Bone marrow aspirate smear; brightfield microscopy, 40× oil immersion — 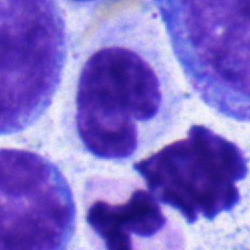
Specimen: bone marrow aspirate smear.
Morphological class: neutrophil (band).
Lineage: myeloid.